Bone marrow aspirate smear; May-Grünwald-Giemsa stain; 40× objective, oil immersion — 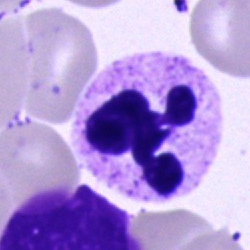
Q: What is the morphological classification of this cell?
A: It is a polymorphonuclear neutrophil.